Peripheral blood smear. Imaged on a CellaVision DM96 analyser. 360×363 px: 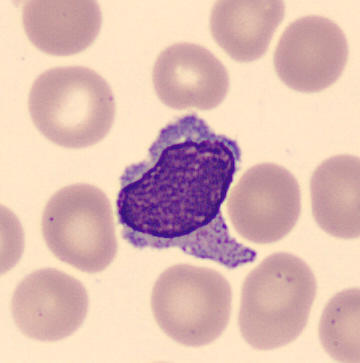

{"cell_type": "lymphocyte"}